250×250 · May-Grünwald-Giemsa stain · bone marrow aspirate smear:
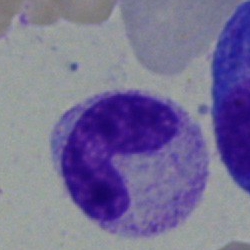

The cell shown is a band neutrophil.